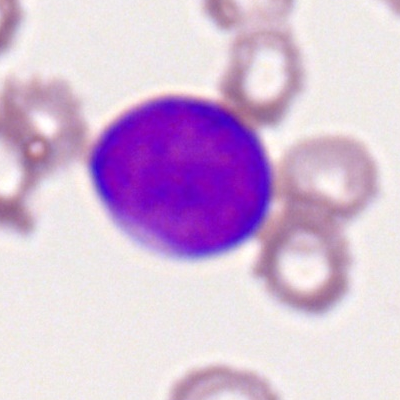 Morphology — myeloblast.